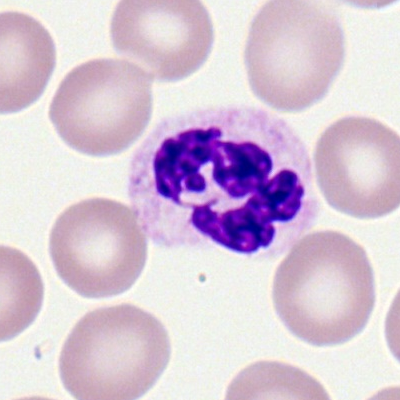
Classification — polymorphonuclear neutrophil.